100× oil immersion · peripheral blood film:
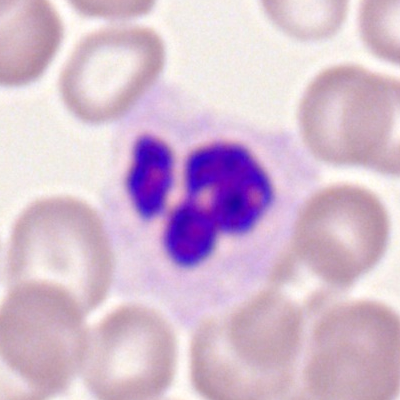Cell type: segmented neutrophil.